Peripheral blood film.
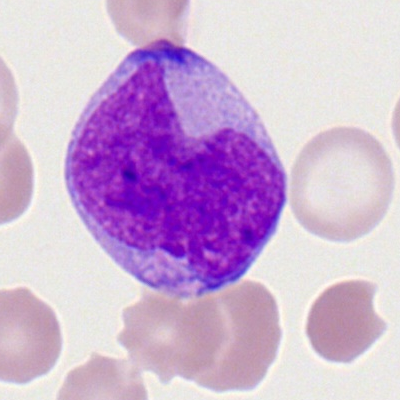 The cell type is myeloid blast.